Bone marrow smear:
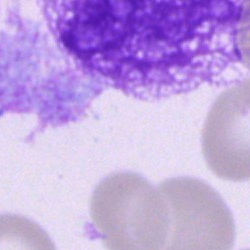 Cell type = artefact.